250 by 250 pixels. Bone marrow aspirate smear
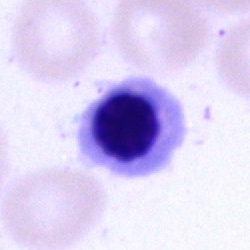

This is a normoblast.